Bone marrow aspirate smear:
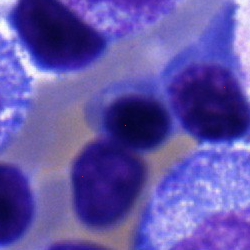The cell shown is a myelocyte.